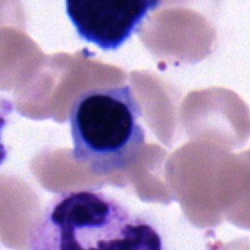 Q: What type of cell is this?
A: This is a normoblast.